Brightfield, 40× oil-immersion objective. MGG-stained. Bone marrow aspirate smear:
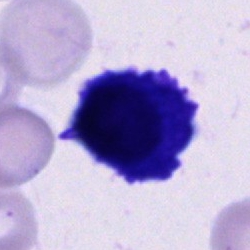
Impression — plasma cell.